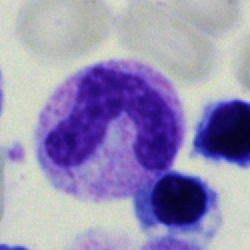

Q: What type of cell is this?
A: This is a neutrophil (band).